May-Grünwald-Giemsa stain · bone marrow aspirate smear
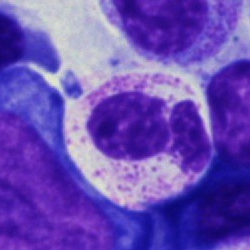

Specimen: bone marrow smear.
Morphological class: polymorphonuclear neutrophil.